Bone marrow smear — 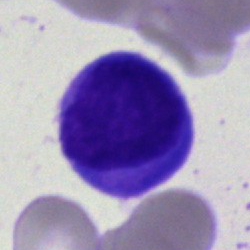 Morphological class: lymphocyte.